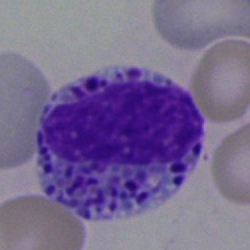 Impression — basophilic granulocyte.